Bone marrow smear
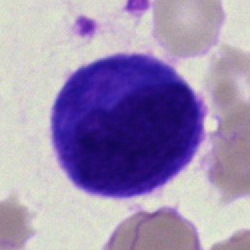Specimen: bone marrow smear.
Classification: blast.